250×250; bone marrow aspirate smear — 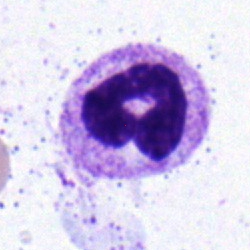

Stab cell.